Bone marrow aspirate smear: 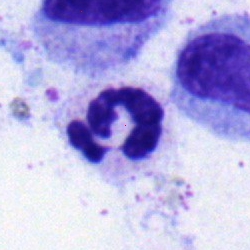Morphology consistent with a polymorphonuclear neutrophil.